Bone marrow smear. Field centered on one cell. 40× oil immersion — 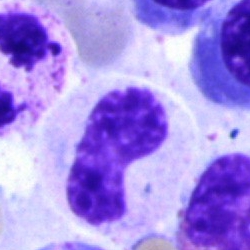 Q: What is shown here?
A: Band-form neutrophil.